Bone marrow aspirate smear: 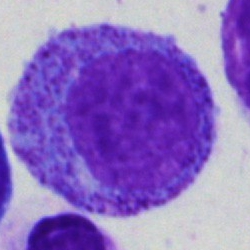
Classification: progranulocyte.